Cropped around one cell · bone marrow aspirate smear · MGG-stained:
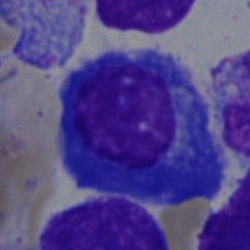Cell type: plasmacyte.